Bone marrow smear: 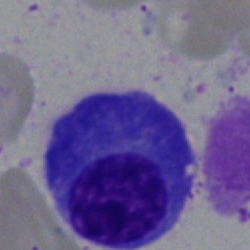

Q: Which cell type is shown here?
A: A plasmacyte.